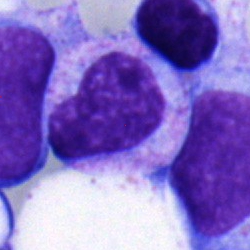This is a metamyelocyte.